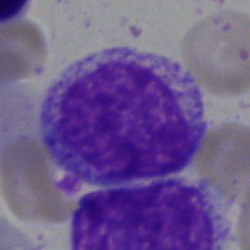
A myelocyte on a bone marrow smear.